Bone marrow smear · 250×250.
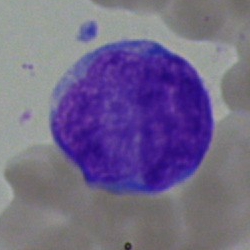 Morphology — blast.